Bone marrow aspirate smear; 40× oil immersion
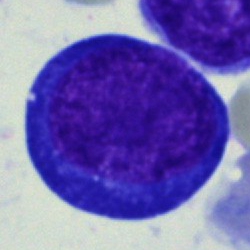
Cell at the center identified as a proerythroblast.